Peripheral blood smear — 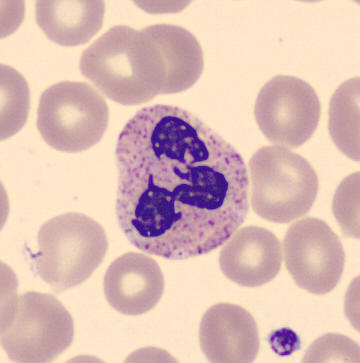 Specimen: peripheral blood film.
Morphological class: segmented neutrophil.